Bone marrow smear · May-Grünwald-Giemsa stain · single-cell crop: 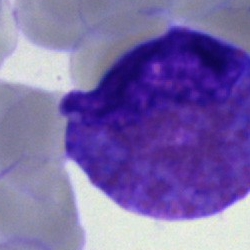
The classification is eosinophil.